Pappenheim-stained; bone marrow aspirate smear:
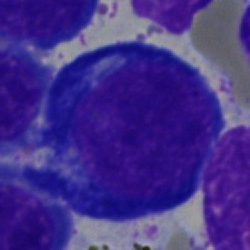

Morphological class: proerythroblast.